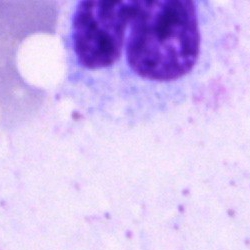
Q: What is shown here?
A: This is an artefact.